Bone marrow aspirate smear — 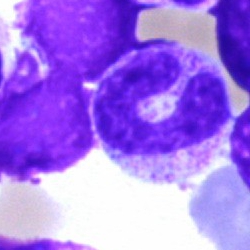 The cell is band neutrophil.